Bone marrow aspirate smear: 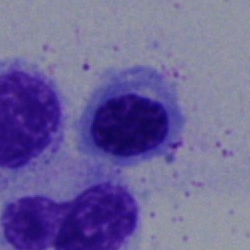{"cell_type": "normoblast", "lineage": "erythroid"}